Bone marrow smear: 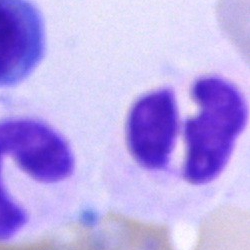

The cell shown is a polymorphonuclear neutrophil.